250×250. Bone marrow aspirate smear — 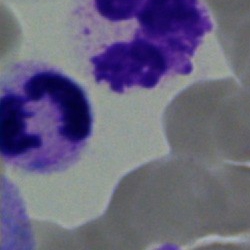 Specimen: bone marrow smear.
Cell: polymorphonuclear neutrophil.
Lineage: myeloid.